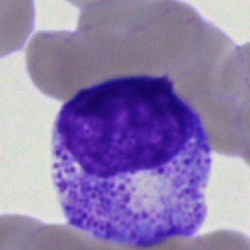 Q: What cell is this?
A: It is a myelocyte.